Peripheral blood smear:
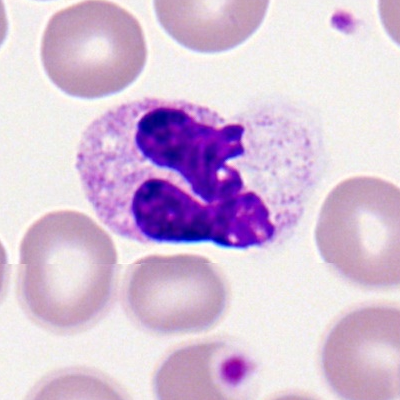 Impression → segmented neutrophil.